Peripheral blood film; field centered on one cell; brightfield, 100× oil-immersion objective — 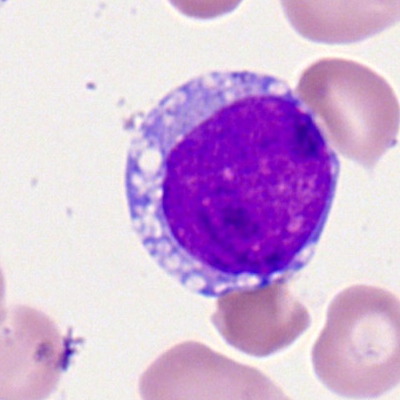
The cell shown is a myeloid blast.